Bone marrow aspirate smear:
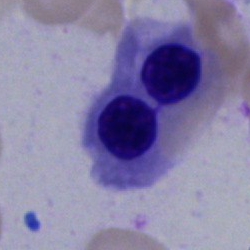
Q: What type of cell is this?
A: This is a normoblast.